250×250; bone marrow aspirate smear: 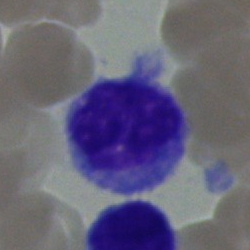
A monocyte.